Bone marrow smear — 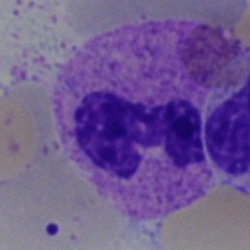 Classification = polymorphonuclear neutrophil.